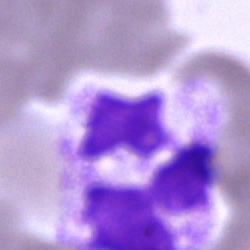 Bone marrow smear showing a segmented neutrophil.